Bone marrow aspirate smear · 250×250
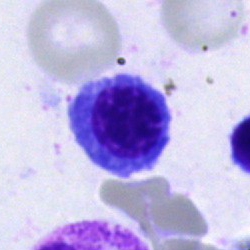
Q: Identify the cell.
A: Nucleated red cell.